Bone marrow aspirate smear — 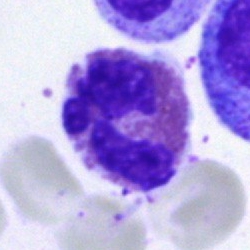
Cell at the center identified as an eosinophilic granulocyte.